Brightfield, 40× oil-immersion objective; bone marrow aspirate smear; MGG-stained: 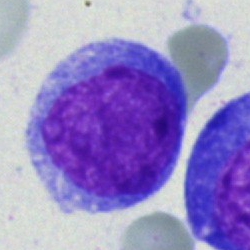 Cell at the center identified as a blast.